Bone marrow smear:
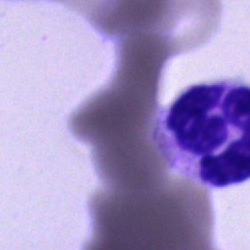
Cell at the center identified as a polymorphonuclear neutrophil.